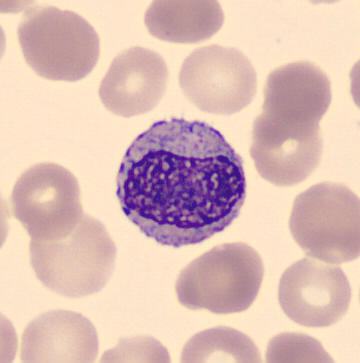The cell is myelocyte.